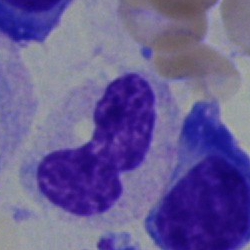 Classification: stab cell.